Cropped around one cell. May-Grünwald-Giemsa/Pappenheim stain. Bone marrow smear:
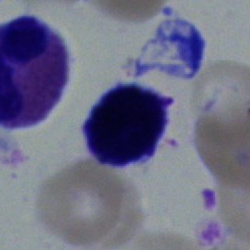

Cell at the center identified as a lymphocyte.